Field centered on one cell. Bone marrow smear: 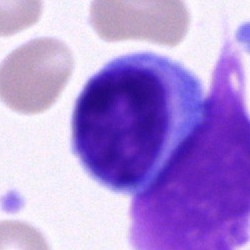
Cell at the center identified as a neutrophil (segmented).